Bone marrow aspirate smear · 250×250 — 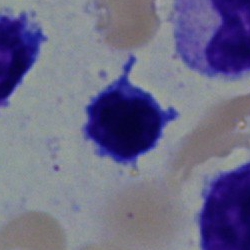Morphological class — lymphocyte.